Bone marrow aspirate smear
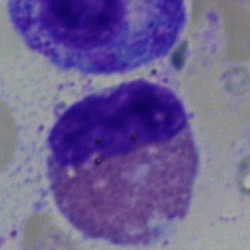

Cell type = eosinophilic granulocyte.